Bone marrow aspirate smear; 250×250 px.
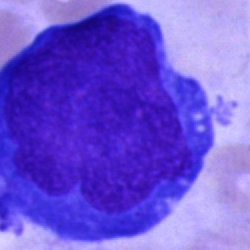

This is a blast cell.